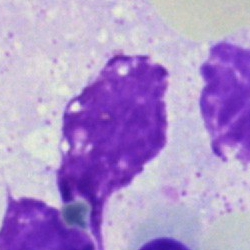The morphological class is artifact.